Peripheral blood smear — 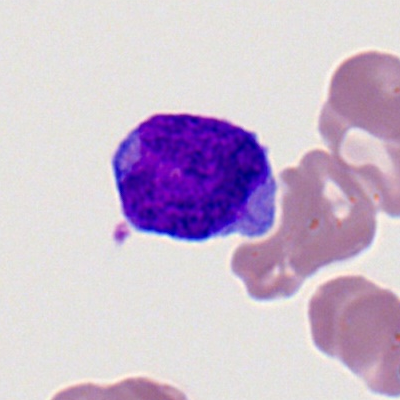 Impression — lymphocyte.